Bone marrow aspirate smear
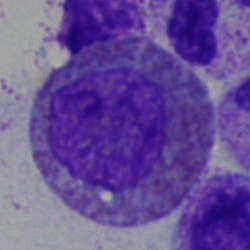Classification — eosinophilic granulocyte.